Bone marrow aspirate smear; May-Grünwald-Giemsa/Pappenheim stain: 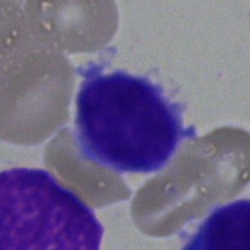Q: What is shown here?
A: It is a lymphocyte.